Bone marrow smear
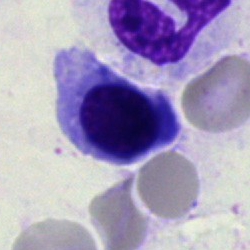
This is a nucleated red blood cell.